Bone marrow smear:
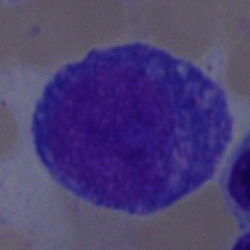

Classification = progranulocyte.